Bone marrow aspirate smear; field centered on one cell; 40× oil immersion — 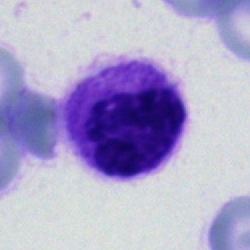 The cell shown is a polymorphonuclear neutrophil.